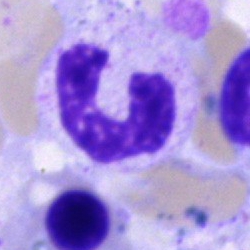The cell is neutrophil (band).